Bone marrow smear: 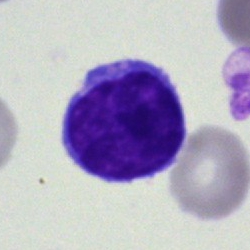Cell — lymphocyte.